Bone marrow smear
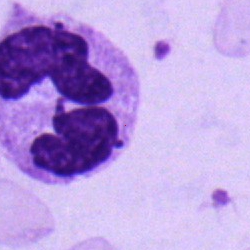 Impression — polymorphonuclear neutrophil.